Bone marrow aspirate smear.
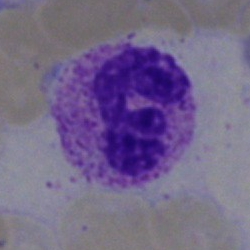
Morphological class: segmented neutrophil.